May-Grünwald-Giemsa stain; brightfield microscopy, 40× oil immersion; bone marrow smear.
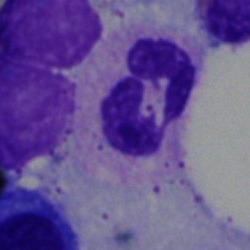

Q: What cell is this?
A: A neutrophil (segmented).